Bone marrow smear — 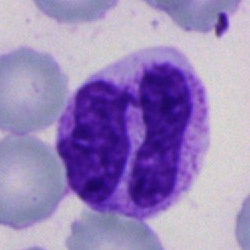The cell shown is a polymorphonuclear neutrophil.